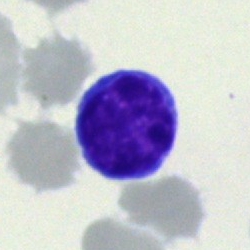Morphological class = lymphocyte.